Bone marrow smear · 250×250 px: 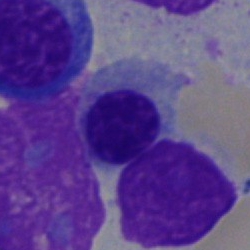
This is a normoblast.